Bone marrow aspirate smear.
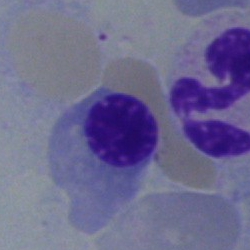
Impression — nucleated red blood cell.